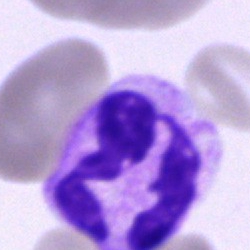

Cell type = neutrophil (segmented).